Image size 400×400; peripheral blood smear; Romanowsky-type stain — 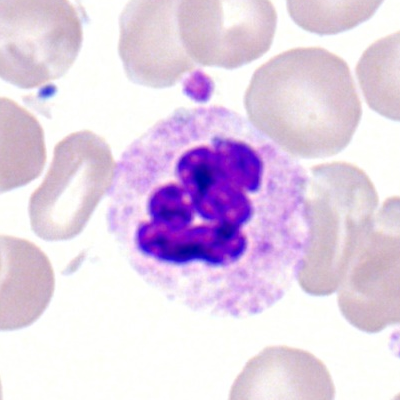 This is a polymorphonuclear neutrophil.